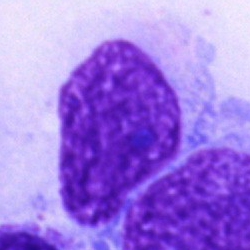
Cell type: artifact.